Cropped around one cell · 40× objective, oil immersion · bone marrow aspirate smear: 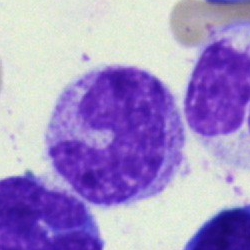

This is a band neutrophil.